Bone marrow smear:
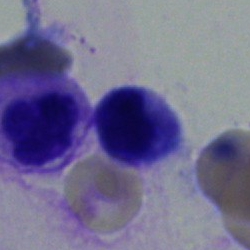
Showing a lymphocyte.